Bone marrow smear; cropped around one cell.
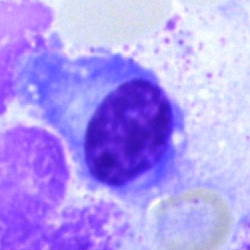Specimen: bone marrow aspirate smear.
Classification: plasma cell.
Lineage: lymphoid.